Bone marrow aspirate smear — 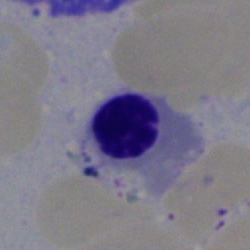 Morphology consistent with an erythroblast.